Bone marrow aspirate smear; 40× oil immersion:
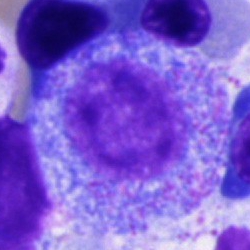

Morphology consistent with a progranulocyte.